Bone marrow smear: 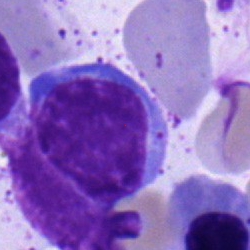

Cell at the center identified as a lymphocyte.